Cell of interest centered in the field; bone marrow smear.
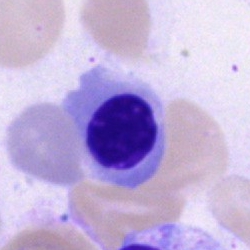

Showing a nucleated red cell.